Peripheral blood smear
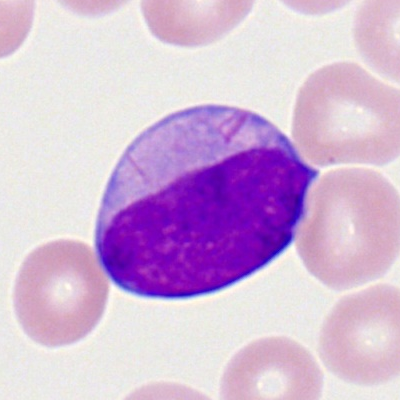
A myeloblast.